Bone marrow smear.
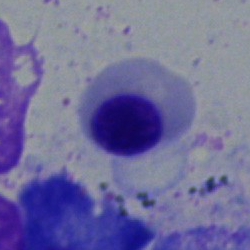

This is a nucleated red cell.